Bone marrow aspirate smear; May-Grünwald-Giemsa/Pappenheim stain
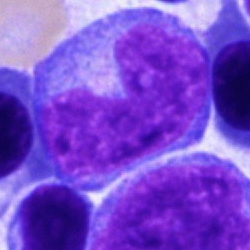 The morphological class is monocyte.